Bone marrow aspirate smear · brightfield, 40× oil-immersion objective:
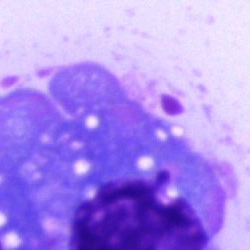

Specimen: bone marrow smear.
Cell: plasmacyte.
Lineage: lymphoid.